May-Grünwald-Giemsa/Pappenheim stain · bone marrow smear · brightfield, 40× oil-immersion objective.
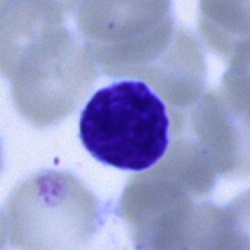

Specimen: bone marrow aspirate smear.
Classification: lymphocyte.